Bone marrow smear — 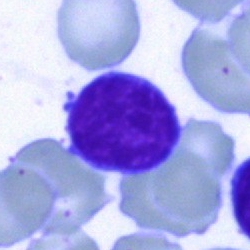Showing a lymphocyte.